Bone marrow aspirate smear
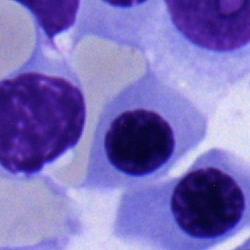

The cell shown is an erythroblast.